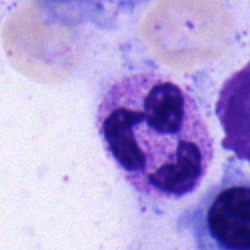Q: What is the morphological classification of this cell?
A: Segmented neutrophil.